Bone marrow smear · 250×250:
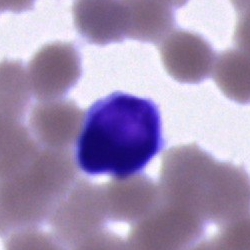

{"cell_type": "artefact"}